Peripheral blood film.
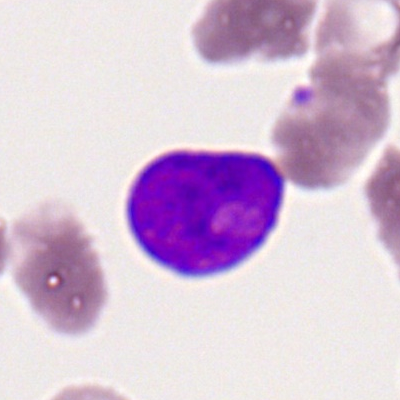

The cell type is myeloblast.